40× objective, oil immersion · field centered on one cell · bone marrow smear: 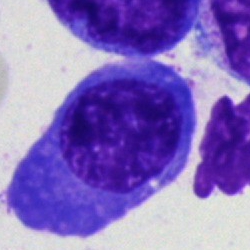

Q: Which cell type is shown here?
A: Plasmacyte.